Bone marrow aspirate smear
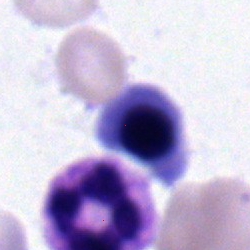 Cell type = normoblast.